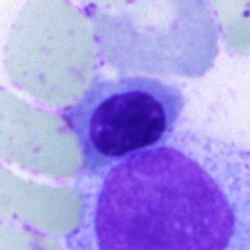Specimen: bone marrow smear.
Morphological class: nucleated red blood cell.